Bone marrow aspirate smear: 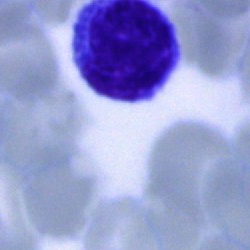
Cell type = lymphocyte.